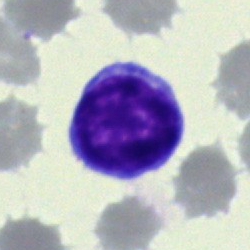 Morphological class: lymphocyte.